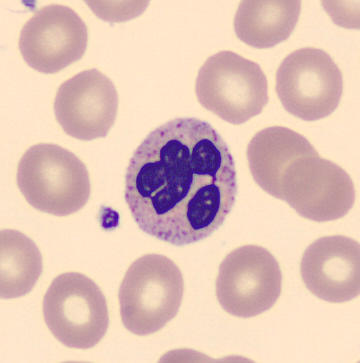

Morphology consistent with a neutrophil (segmented).